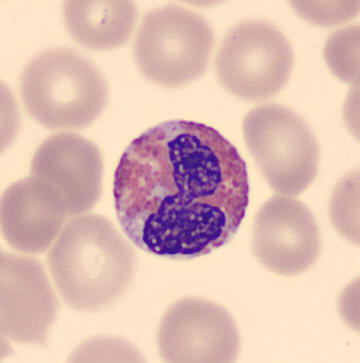 {"cell_type": "eosinophil", "lineage": "myeloid"} Preparation: Peripheral blood film.